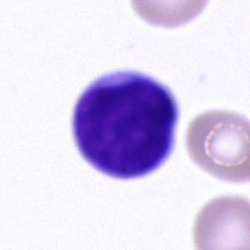 Cell at the center identified as a lymphocyte.